Bone marrow aspirate smear.
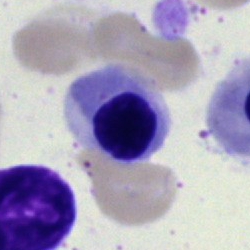 Impression — nucleated red cell.